Bone marrow aspirate smear:
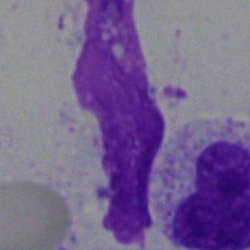Cell type — artifact.